Bone marrow smear — 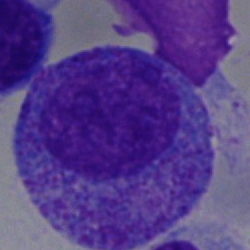
Specimen: bone marrow smear.
Classification: myelocyte.